Bone marrow smear:
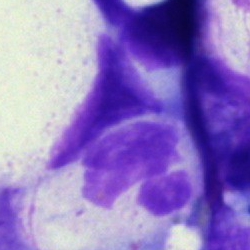
Artefact.